Brightfield microscopy, 40× oil immersion · bone marrow aspirate smear:
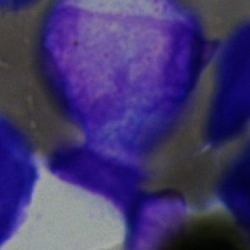 Specimen: bone marrow aspirate smear.
Classification: blast cell.